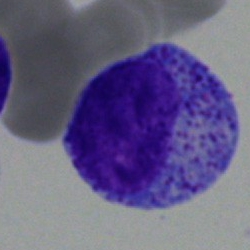Classification: progranulocyte.